Bone marrow aspirate smear; 250×250:
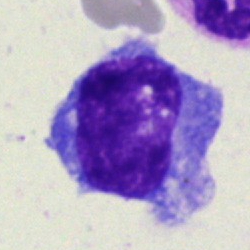
Monocyte.